Bone marrow aspirate smear — 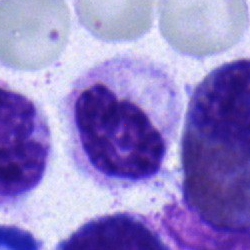
Cell: neutrophil (segmented).